Bone marrow smear:
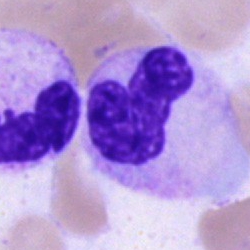
This is a stab cell.